Bone marrow smear. Cell of interest centered in the field — 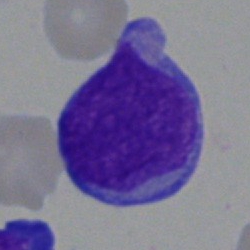The cell type is blast.